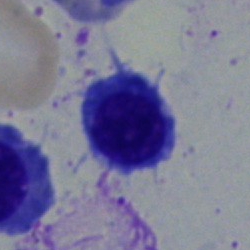

Cell type = lymphocyte.